Peripheral blood film
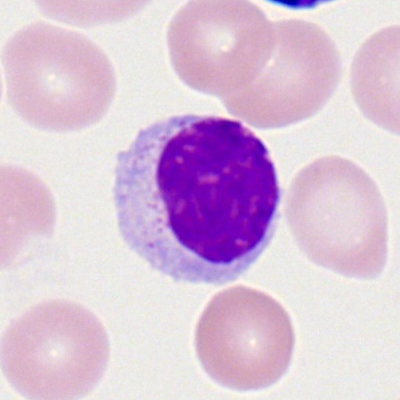 Impression → lymphocyte.